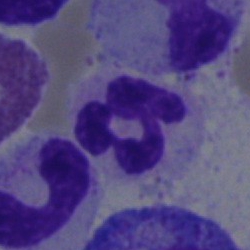Polymorphonuclear neutrophil.